Bone marrow smear · May-Grünwald-Giemsa stain — 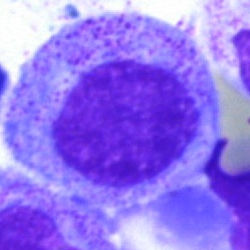
A myelocyte.